Bone marrow smear — 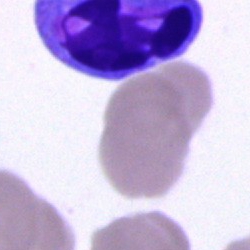
Specimen: bone marrow aspirate smear.
Cell type: artifact.